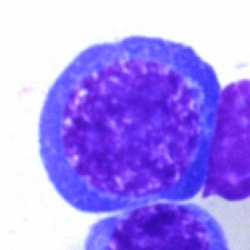 Specimen: bone marrow aspirate smear.
Classification: nucleated red cell.
Lineage: erythroid.